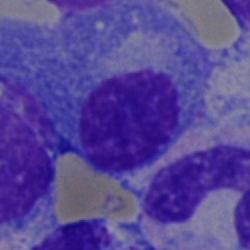
Specimen: bone marrow aspirate smear.
Morphological class: plasma cell.
Lineage: lymphoid.